Bone marrow smear: 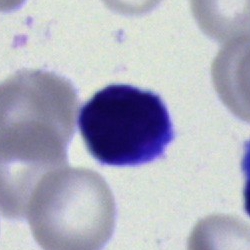 Cell at the center identified as a blast.